Bone marrow smear. 40× objective, oil immersion: 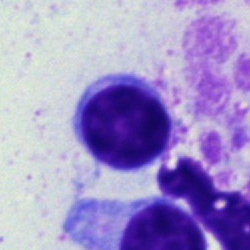 {"cell_type": "lymphocyte", "lineage": "lymphoid"}